Bone marrow aspirate smear · brightfield microscopy, 40× oil immersion
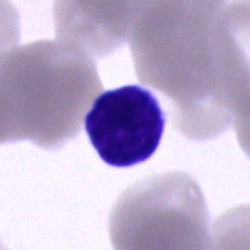
Specimen: bone marrow aspirate smear.
Cell: lymphocyte.